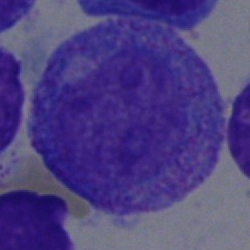 Specimen: bone marrow aspirate smear.
Classification: progranulocyte.
Lineage: myeloid.